Bone marrow aspirate smear
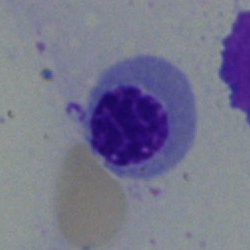 Specimen: bone marrow aspirate smear.
Cell type: nucleated red blood cell.